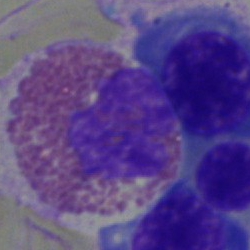Q: Which cell type is shown here?
A: It is an eosinophil.